Bone marrow smear
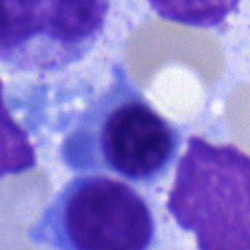 Q: What is shown here?
A: This is a nucleated red blood cell.